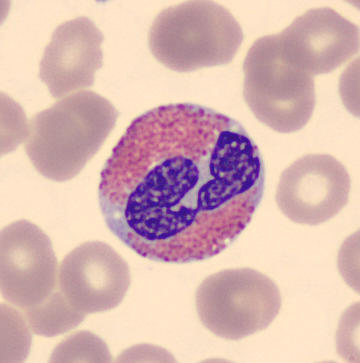

Showing an eosinophilic granulocyte.

Image: Peripheral blood smear.